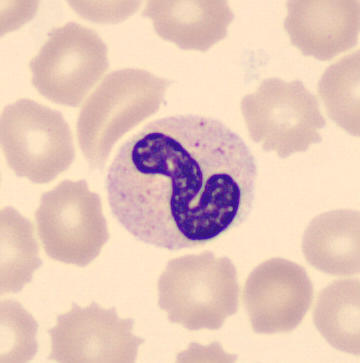 Neutrophil (band). Peripheral blood film.